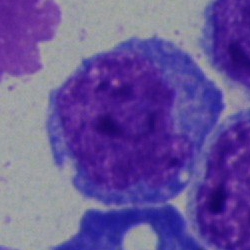

Q: What is shown here?
A: Blast.